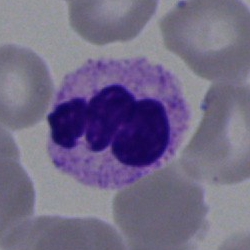

This is a neutrophil (segmented).